Bone marrow aspirate smear: 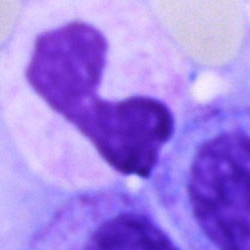 Morphology consistent with a stab cell.